Bone marrow aspirate smear · image size 250×250: 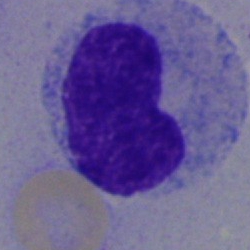

Morphological class — metamyelocyte.